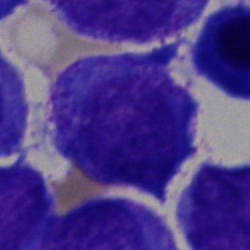 {"cell_type": "blast"}